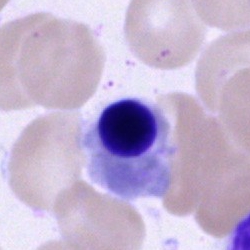Q: Which cell type is shown here?
A: A normoblast.